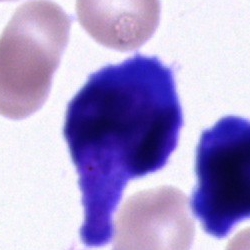 Q: What type of cell is this?
A: This is an unidentifiable cell.